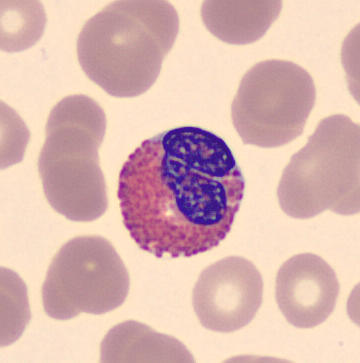Impression → eosinophil.
May Grünwald-Giemsa stain. Peripheral blood film. 360×363 px.